Peripheral blood film — 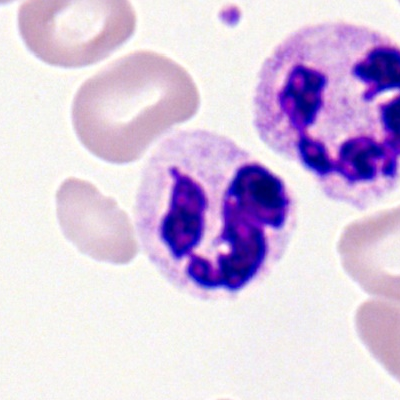 Specimen: peripheral blood smear.
Cell type: polymorphonuclear neutrophil.
Lineage: myeloid.